Bone marrow smear.
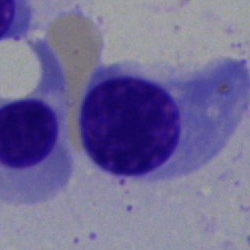Specimen: bone marrow smear.
Cell: nucleated red blood cell.
Lineage: erythroid.